Bone marrow smear — 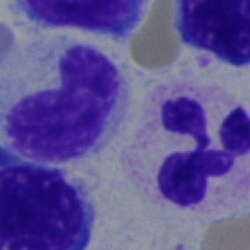
{"cell_type": "segmented neutrophil", "lineage": "myeloid"}